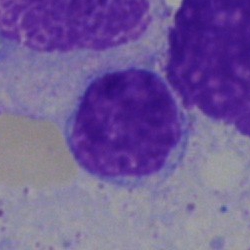 Q: What is the morphological classification of this cell?
A: It is a lymphocyte.